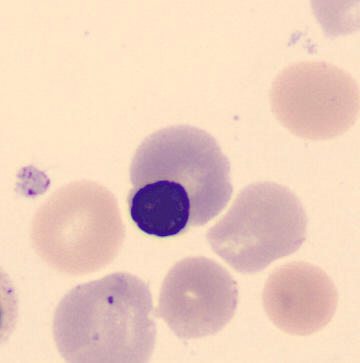Morphology consistent with a nucleated red blood cell.